Peripheral blood film · single-cell crop · Romanowsky-type stain: 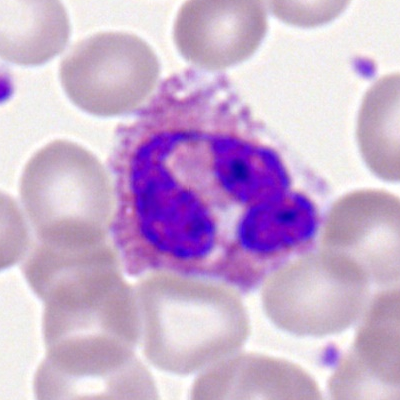{"cell_type": "eosinophil", "lineage": "myeloid"}